Bone marrow smear: 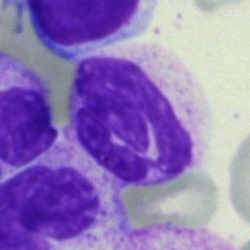

The morphological class is neutrophil (segmented).